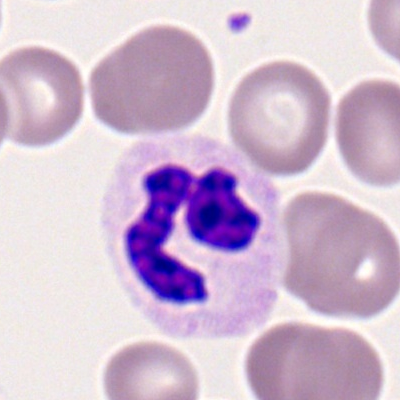Specimen: peripheral blood smear.
Classification: polymorphonuclear neutrophil.